Bone marrow smear; May-Grünwald-Giemsa stain; 40× oil immersion:
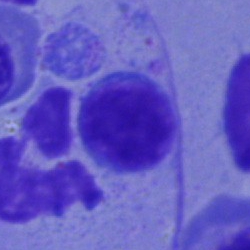
A lymphocyte.